Single-cell crop · peripheral blood film
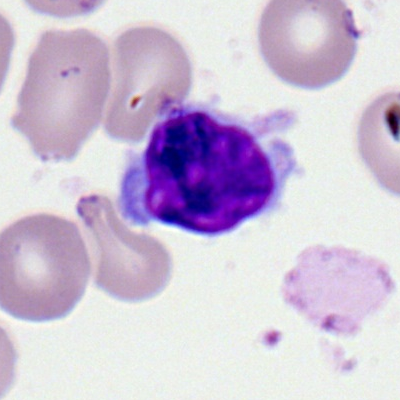
Cell at the center identified as a lymphocyte.